Bone marrow smear:
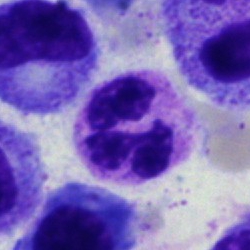
Q: What is shown here?
A: A segmented neutrophil.